Cropped around one cell; bone marrow smear — 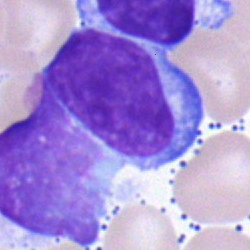

Morphology — lymphocyte.